Cropped around one cell · bone marrow aspirate smear · May-Grünwald-Giemsa stain: 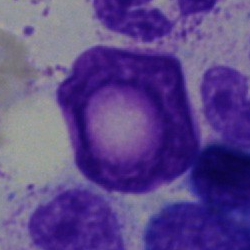 Impression — artifact.